Bone marrow smear
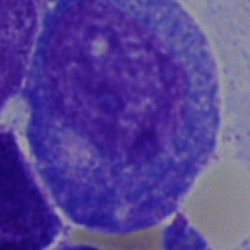Morphological class = promyelocyte.